Bone marrow smear:
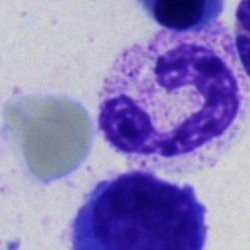Neutrophil (segmented).